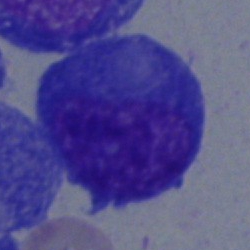
{"cell_type": "blast"}